Cropped around one cell · Pappenheim-stained · bone marrow smear
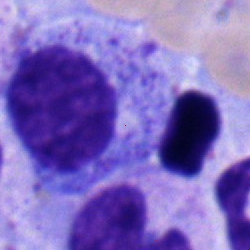

{"cell_type": "myelocyte"}